Bone marrow smear — 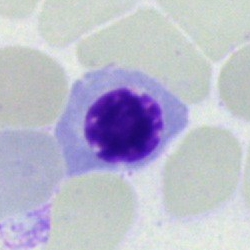 {"cell_type": "nucleated red blood cell", "lineage": "erythroid"}